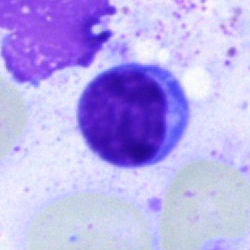 The morphological class is lymphocyte.